Image size 400×400; peripheral blood smear
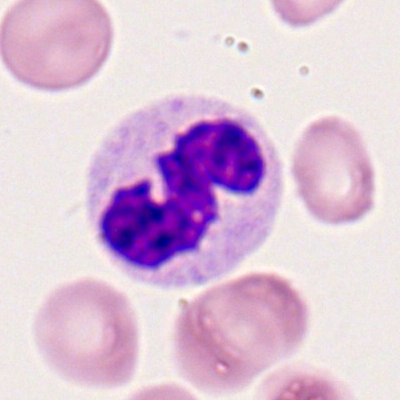 Polymorphonuclear neutrophil.